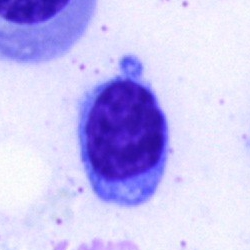 Cell type: lymphocyte.